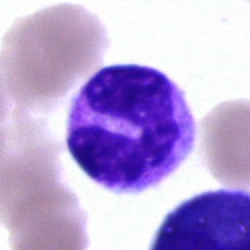 A polymorphonuclear neutrophil.